Bone marrow aspirate smear. Brightfield microscopy, 40× oil immersion: 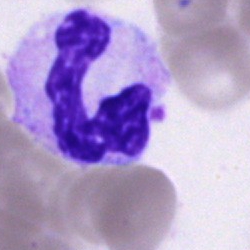Showing a neutrophil (segmented).